Single-cell crop. Bone marrow aspirate smear — 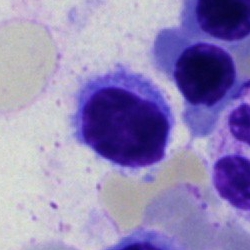 {"cell_type": "nucleated red cell", "lineage": "erythroid"}